Bone marrow smear · May-Grünwald-Giemsa stain
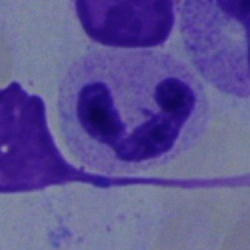This is a segmented neutrophil.